Bone marrow smear. 40× oil immersion. 250 by 250 pixels: 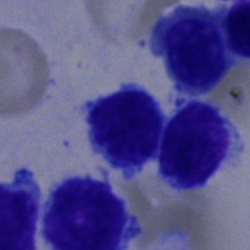 Cell at the center identified as a lymphocyte.